Peripheral blood smear — 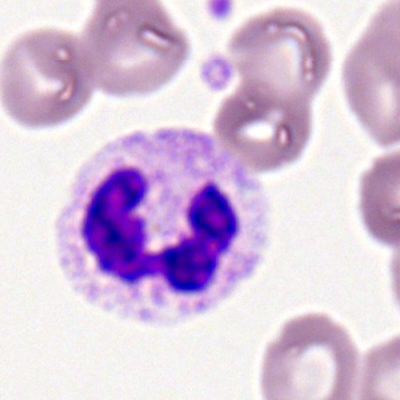 {"cell_type": "segmented neutrophil"}